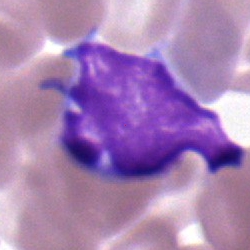
The classification is lymphocyte.